Image size 400×400. Cell of interest centered in the field. Peripheral blood film — 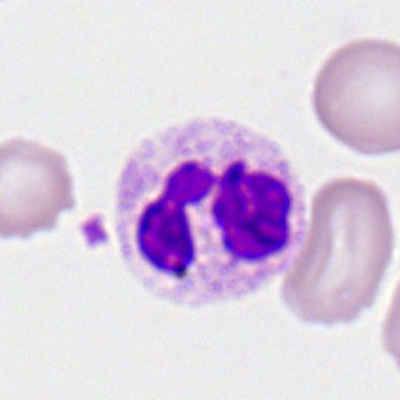This is a neutrophil (segmented).